Bone marrow smear · MGG-stained · brightfield microscopy, 40× oil immersion — 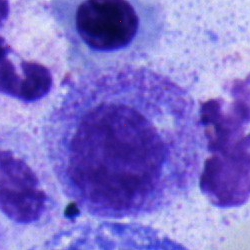
Myelocyte.